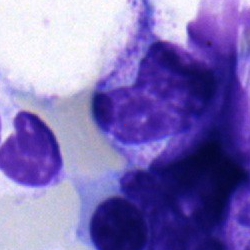

Q: Which cell type is shown here?
A: This is a stab cell.